400 by 400 pixels; peripheral blood film; Romanowsky stain
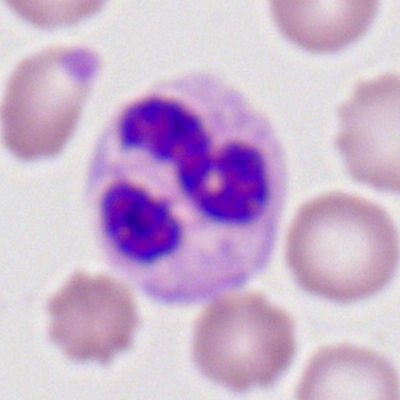
The classification is polymorphonuclear neutrophil.